Bone marrow smear · Pappenheim-stained · 250 by 250 pixels — 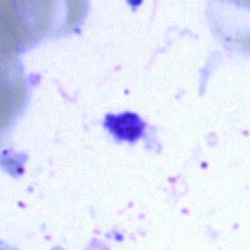 Cell = artefact.